Peripheral blood smear · Romanowsky stain · 100× objective, oil immersion.
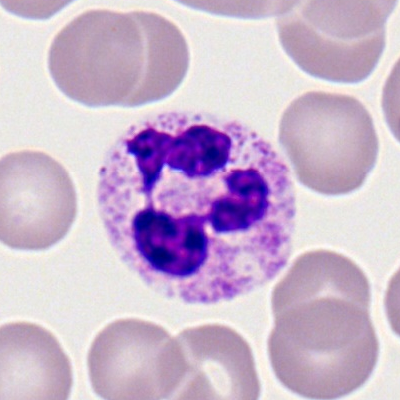 Impression — polymorphonuclear neutrophil.